Peripheral blood smear.
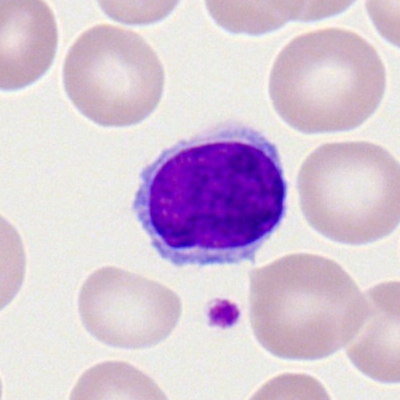 Specimen: peripheral blood film.
Cell type: lymphocyte.
Lineage: lymphoid.